Peripheral blood film:
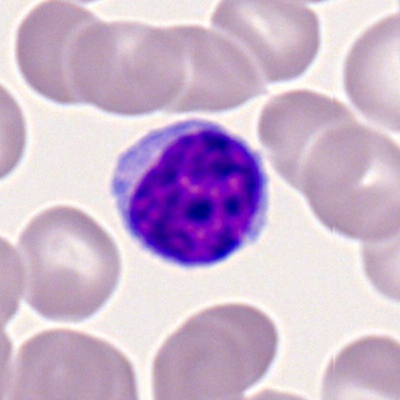
Q: What is shown here?
A: This is a typical lymphocyte.